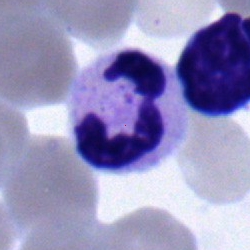
Bone marrow aspirate smear, cell at the center — polymorphonuclear neutrophil.